May-Grünwald-Giemsa/Pappenheim stain; bone marrow aspirate smear
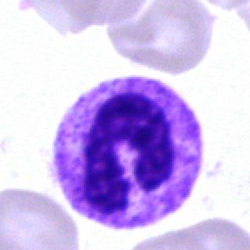
Q: Which cell type is shown here?
A: It is a segmented neutrophil.